Bone marrow aspirate smear
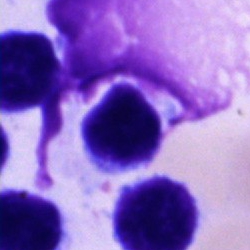{"cell_type": "lymphocyte", "lineage": "lymphoid"}